Bone marrow aspirate smear · brightfield, 40× oil-immersion objective — 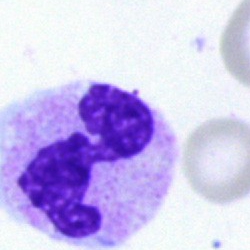

Impression — segmented neutrophil.